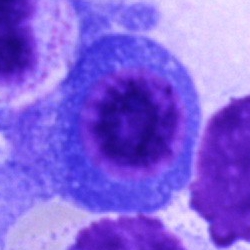 Impression — plasma cell.